Bone marrow aspirate smear · field centered on one cell: 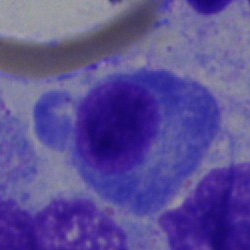
Classification = plasma cell.